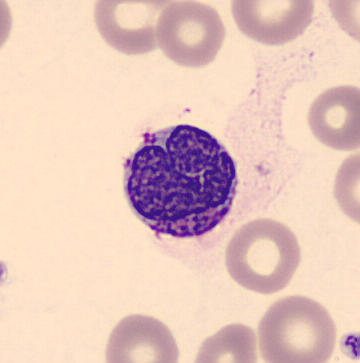

Q: What is shown here?
A: A basophilic granulocyte.

Peripheral blood film.